Bone marrow aspirate smear: 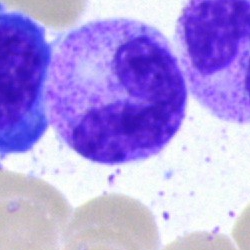
Showing a metamyelocyte.